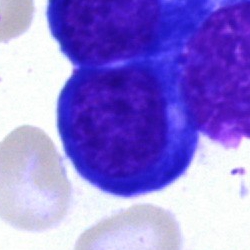 Q: What type of cell is this?
A: This is a nucleated red blood cell.